Bone marrow smear — 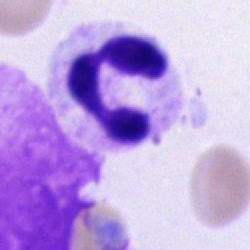
Cell type — polymorphonuclear neutrophil.